Bone marrow aspirate smear. MGG-stained. 40× oil immersion.
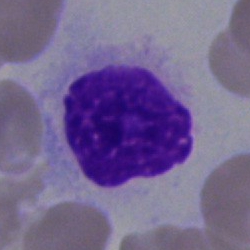

The classification is hairy cell.